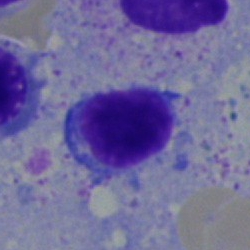

Specimen: bone marrow aspirate smear.
Cell type: lymphocyte.
Lineage: lymphoid.